Peripheral blood smear: 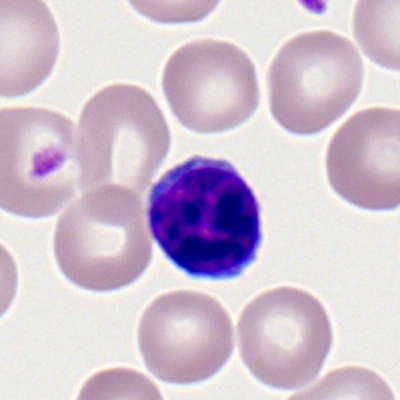Morphology → typical lymphocyte.